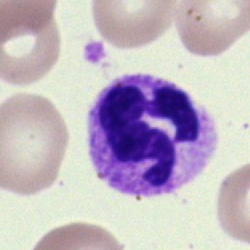
Q: What is the morphological classification of this cell?
A: This is a neutrophil (segmented).